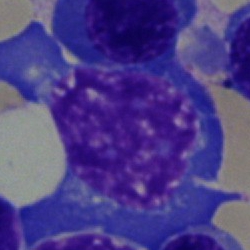The morphological class is normoblast.